Image size 250×250 · bone marrow aspirate smear · single-cell crop
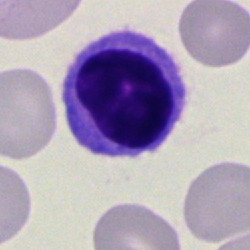Specimen: bone marrow aspirate smear.
Classification: lymphocyte.
Lineage: lymphoid.